400×400 px · peripheral blood smear — 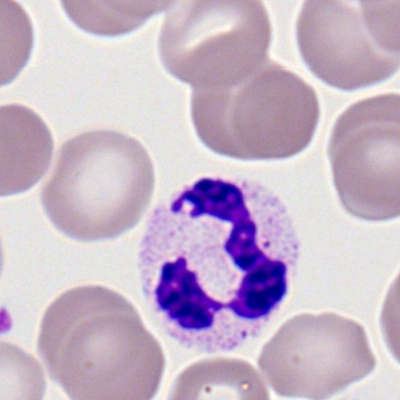
Morphology — neutrophil (segmented).